Brightfield, 40× oil-immersion objective · Pappenheim-stained · bone marrow aspirate smear.
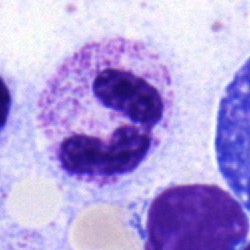Showing a neutrophil (segmented).